Bone marrow smear: 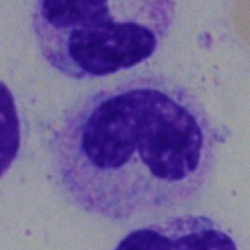Cell = band-form neutrophil.